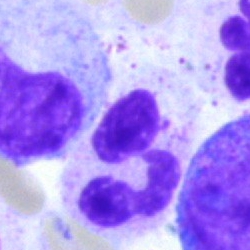
Single-cell crop from a bone marrow smear: polymorphonuclear neutrophil.